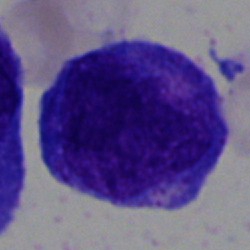

Specimen: bone marrow aspirate smear.
Morphological class: blast.